Romanowsky-type stain · peripheral blood film.
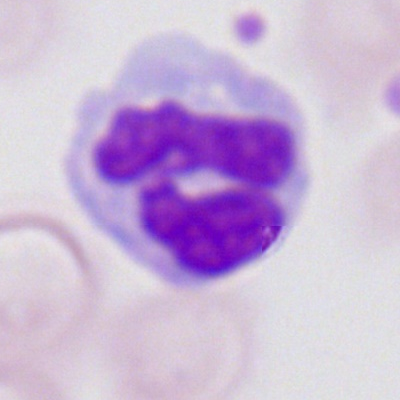

The cell is monocyte.